Bone marrow aspirate smear — 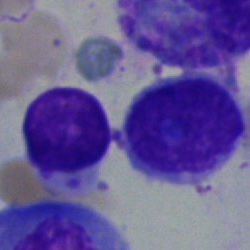
Q: What type of cell is this?
A: It is a lymphocyte.